250×250. Brightfield, 40× oil-immersion objective. Bone marrow smear:
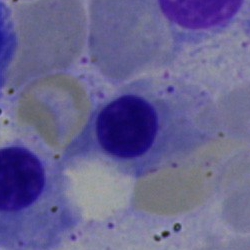
The morphological class is nucleated red blood cell.